Bone marrow smear · cropped around one cell:
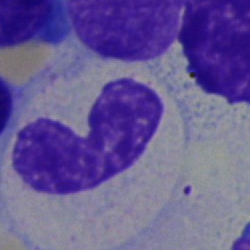 Q: Which cell type is shown here?
A: It is a stab cell.